Bone marrow smear:
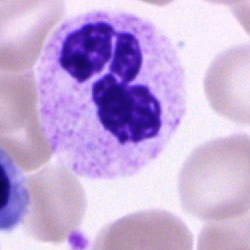
Impression — polymorphonuclear neutrophil.